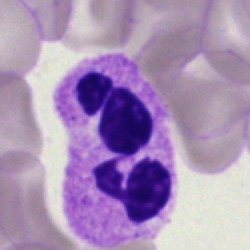
Morphology consistent with a segmented neutrophil.